Cropped around one cell. Bone marrow aspirate smear. May-Grünwald-Giemsa/Pappenheim stain
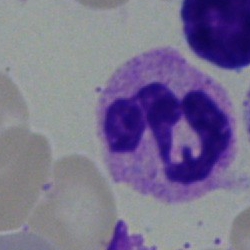A polymorphonuclear neutrophil.